Peripheral blood smear
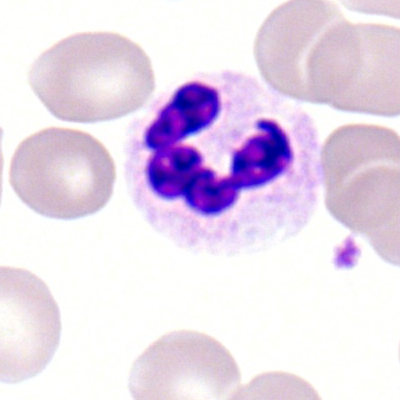 Showing a polymorphonuclear neutrophil.